MGG-stained; bone marrow aspirate smear: 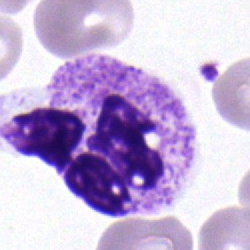The cell shown is a segmented neutrophil.